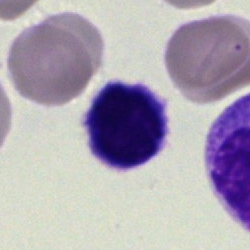Classification = lymphocyte.